Romanowsky-stained. Peripheral blood smear. Cropped around one cell
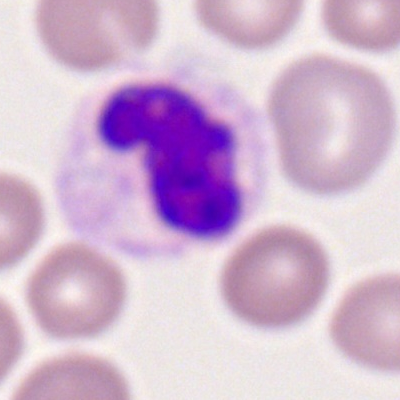 Q: What is shown here?
A: It is a segmented neutrophil.